Bone marrow smear:
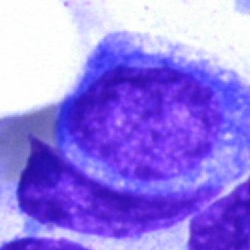Showing an unidentifiable cell.